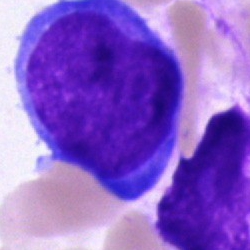

Classification — blast.